Peripheral blood film · cell of interest centered in the field
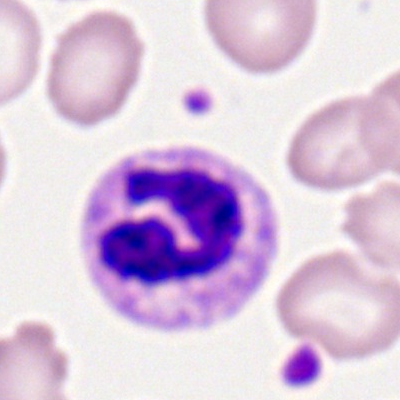 A polymorphonuclear neutrophil.